Brightfield, 40× oil-immersion objective. Bone marrow aspirate smear:
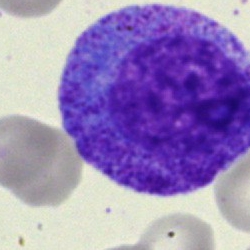
Morphological class = promyelocyte.